Bone marrow smear; cell of interest centered in the field — 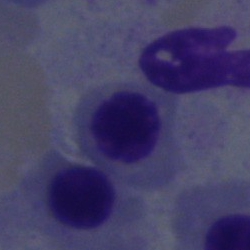Morphology consistent with a normoblast.